Bone marrow smear; field centered on one cell — 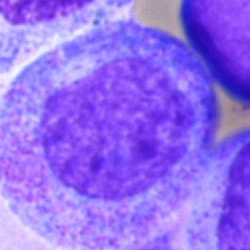

A progranulocyte.